Bone marrow aspirate smear; 250×250 px
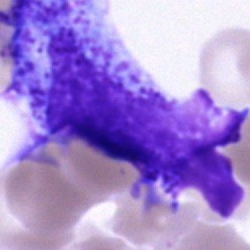
Cell at the center identified as a progranulocyte.